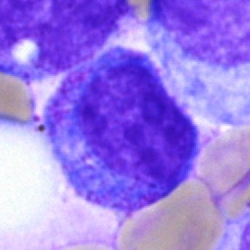

Morphology consistent with a promyelocyte.